Bone marrow aspirate smear; cell of interest centered in the field; 250 by 250 pixels.
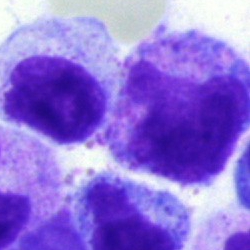 {"cell_type": "myelocyte"}